Bone marrow smear:
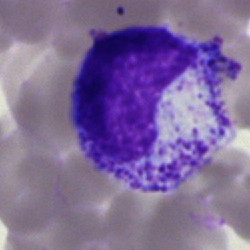
Cell at the center identified as a metamyelocyte.